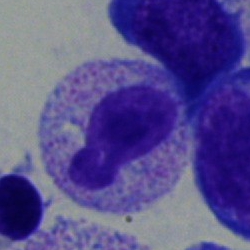

Neutrophil (band).